Romanowsky stain. Peripheral blood film — 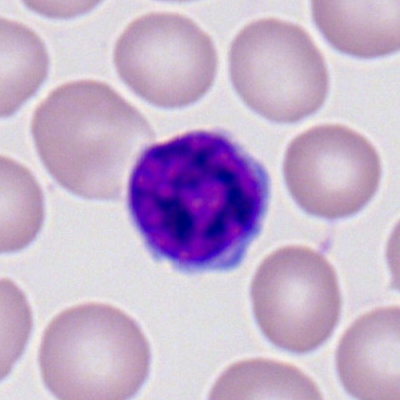
Lymphocyte.